Bone marrow aspirate smear.
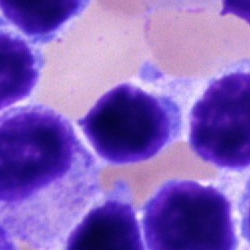

Specimen: bone marrow aspirate smear.
Classification: lymphocyte.